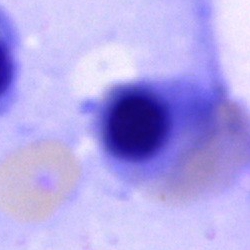Bone marrow smear showing a nucleated red cell.